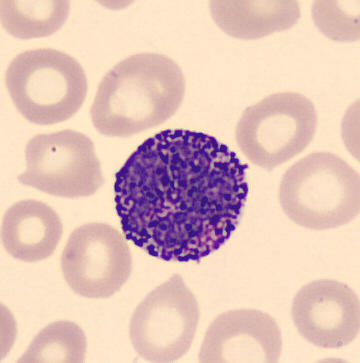
Morphology — basophilic granulocyte.

Acquisition: Peripheral blood film · CellaVision DM96 digital cell image.